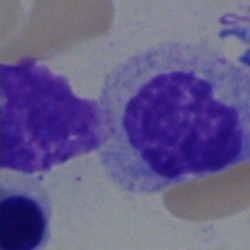Q: Which cell type is shown here?
A: It is a myelocyte.